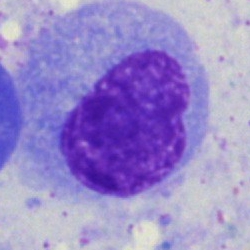

A monocyte on a bone marrow smear.